Bone marrow aspirate smear. 250×250 px.
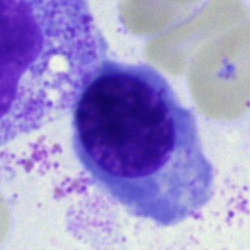
A normoblast.